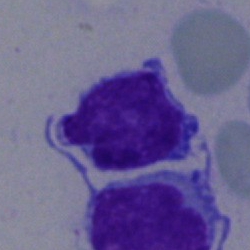 Morphology — lymphocyte.